Bone marrow smear:
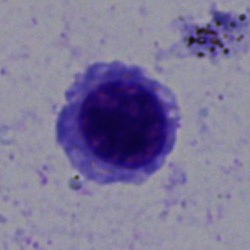
Morphology → nucleated red cell.